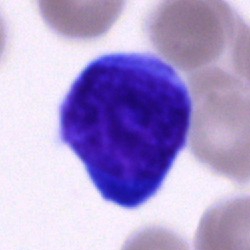 Single-cell crop from a bone marrow smear: blast.